Bone marrow aspirate smear: 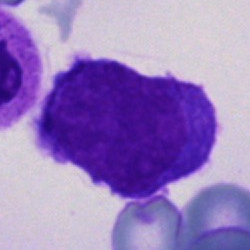Q: What cell is this?
A: It is a blast cell.